250×250 px; bone marrow aspirate smear: 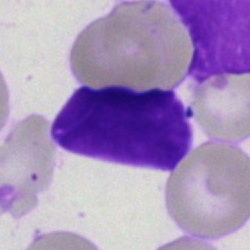

Cell at the center identified as an artefact.